Bone marrow aspirate smear; Pappenheim-stained.
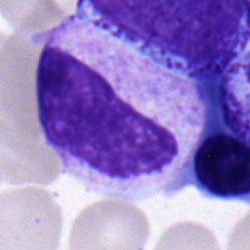
A metamyelocyte.